Bone marrow aspirate smear. Field centered on one cell: 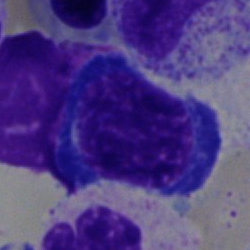Morphology consistent with a nucleated red cell.